Bone marrow aspirate smear; 250×250; May-Grünwald-Giemsa stain.
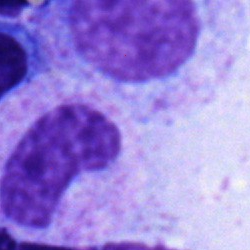 {"cell_type": "myelocyte", "lineage": "myeloid"}